Brightfield, 40× oil-immersion objective · bone marrow aspirate smear — 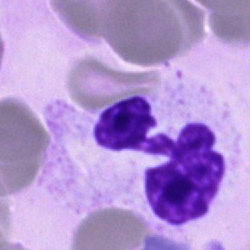

Cell at the center identified as a neutrophil (segmented).